Bone marrow aspirate smear:
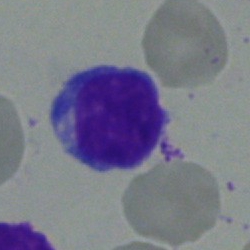

{"cell_type": "lymphocyte"}